Bone marrow aspirate smear: 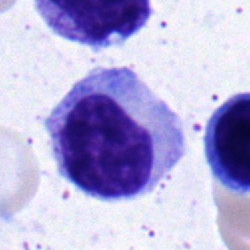Cell at the center identified as a myelocyte.